Bone marrow smear.
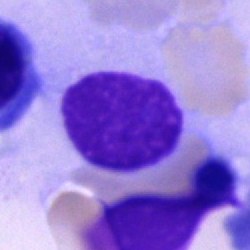
Morphology consistent with an artifact.